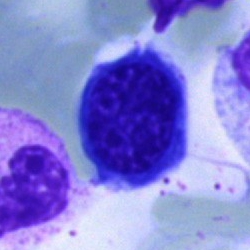 Morphological class = normoblast.